Bone marrow smear
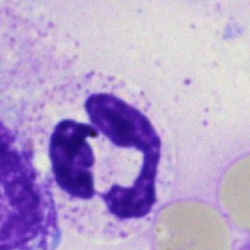 Cell at the center identified as a polymorphonuclear neutrophil.